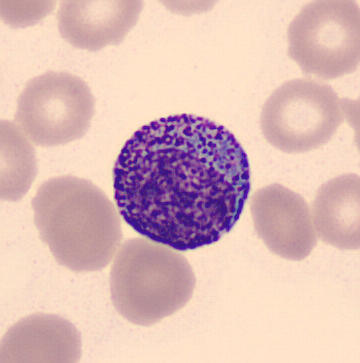Q: What is the morphological classification of this cell?
A: It is a promyelocyte. Peripheral blood smear.